Bone marrow aspirate smear; Pappenheim-stained: 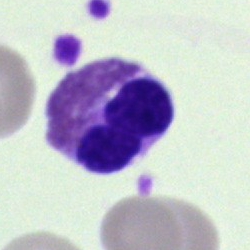
Specimen: bone marrow aspirate smear.
Cell: eosinophilic granulocyte.